Single-cell crop · bone marrow aspirate smear
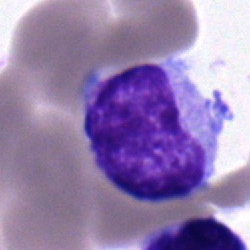 Q: Which cell type is shown here?
A: Lymphocyte.